MGG-stained; 250 by 250 pixels; bone marrow smear — 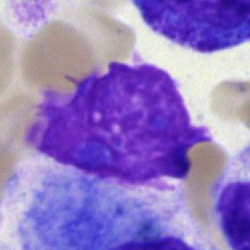
Artifact.